Bone marrow smear — 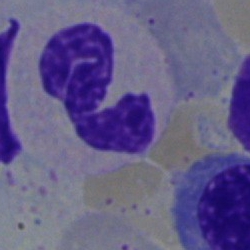Morphological class: segmented neutrophil.